Bone marrow smear.
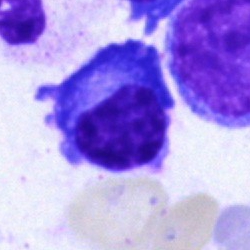
Specimen: bone marrow smear.
Morphological class: plasma cell.